Bone marrow aspirate smear. Image size 250×250:
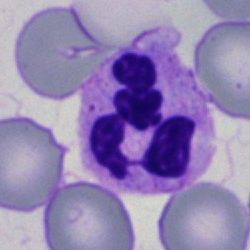
Impression → polymorphonuclear neutrophil.